Bone marrow smear.
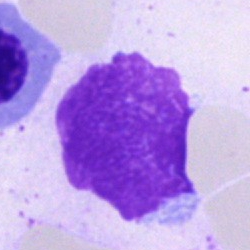

Cell at the center identified as an artefact.